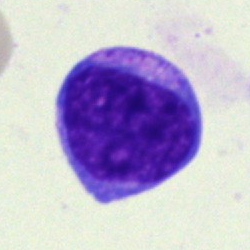Specimen: bone marrow smear.
Cell type: blast.